Image size 250×250; bone marrow aspirate smear:
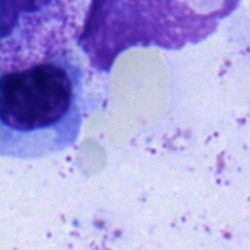

Morphology → normoblast.